40× oil immersion; bone marrow smear: 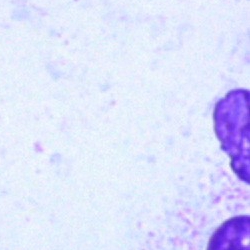
Showing an artifact.